Peripheral blood smear: 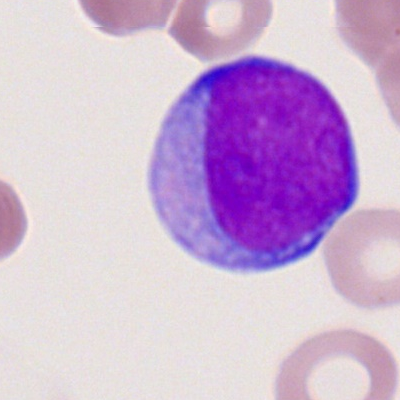
Cell at the center identified as a myeloblast.